Bone marrow aspirate smear
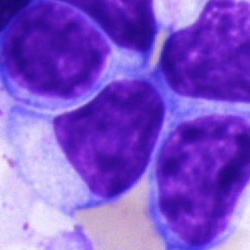 Specimen: bone marrow smear.
Cell type: lymphocyte.